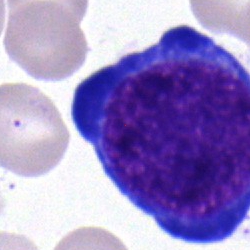
Morphology → pronormoblast.